Bone marrow aspirate smear · single-cell crop:
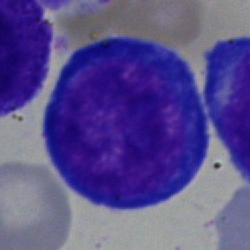

Q: What is shown here?
A: It is a proerythroblast.